Bone marrow aspirate smear: 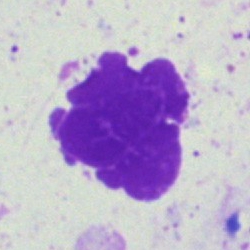 Q: What is shown here?
A: It is an artifact.